Brightfield microscopy, 40× oil immersion · bone marrow aspirate smear:
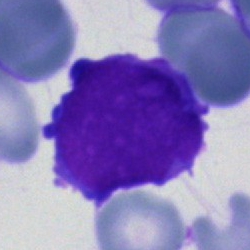Morphology consistent with a blast.